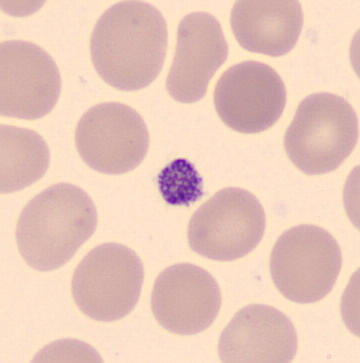

Morphological class: thrombocyte.